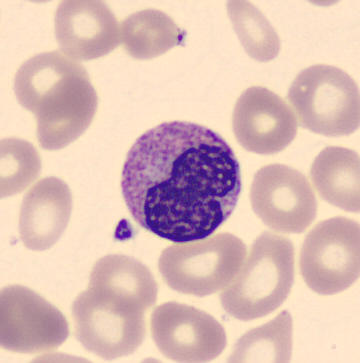 Single-cell crop from a peripheral blood smear: metamyelocyte.